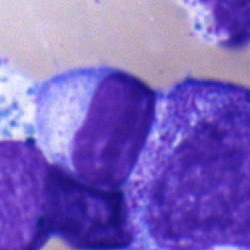Impression — lymphocyte.